40× objective, oil immersion · bone marrow aspirate smear — 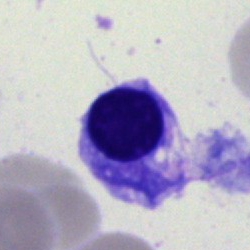
Morphology consistent with an erythroblast.